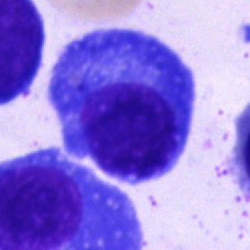
Morphology consistent with a plasmacyte.